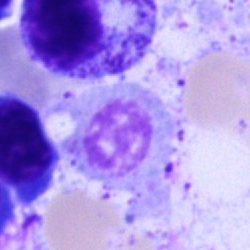
Impression → artefact.